Bone marrow aspirate smear
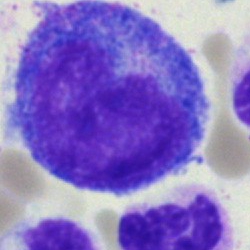

Impression → progranulocyte.